Bone marrow aspirate smear · 250×250 px — 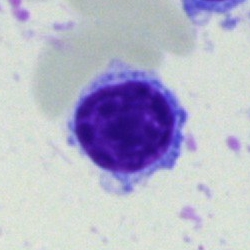

Morphology → lymphocyte.